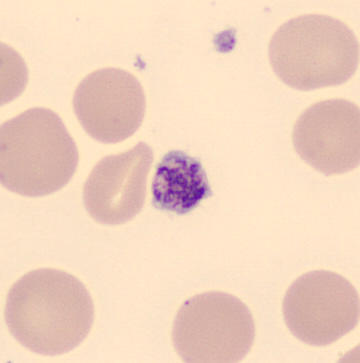
Q: What is this?
A: A platelet (thrombocyte).